Bone marrow aspirate smear: 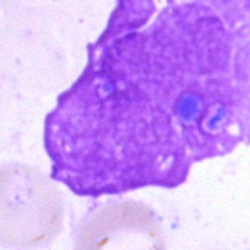 Showing an artifact.